Peripheral blood film. Field centered on one cell:
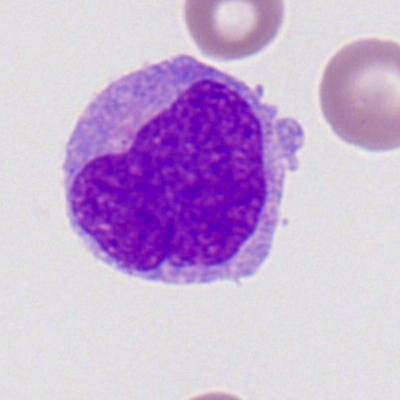
Classification — myeloid blast.